Bone marrow smear · 40× oil immersion:
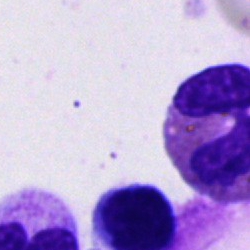 The classification is eosinophilic granulocyte.